Bone marrow aspirate smear · 250×250 · MGG-stained: 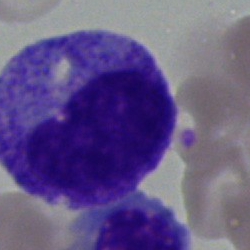
Morphological class — promyelocyte.